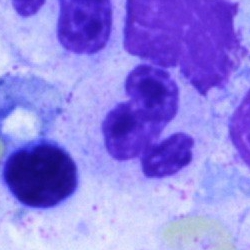Cell at the center identified as a neutrophil (segmented).